Bone marrow smear; 250×250 px:
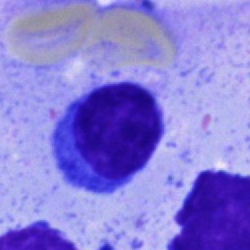
This is a lymphocyte.